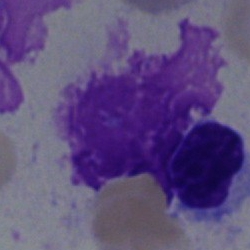
The cell is artefact.